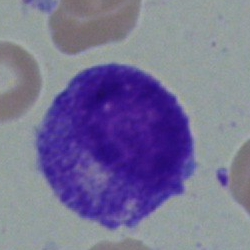

Q: Which cell type is shown here?
A: Myelocyte.